Bone marrow aspirate smear; field centered on one cell; 250 by 250 pixels: 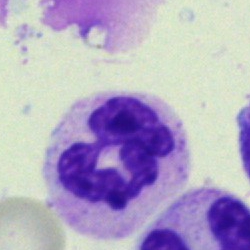

Morphology — polymorphonuclear neutrophil.